400 by 400 pixels · peripheral blood film.
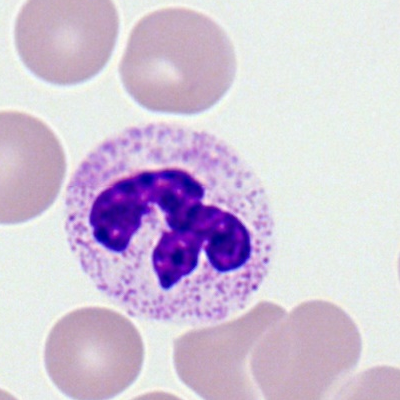
The cell shown is a polymorphonuclear neutrophil.